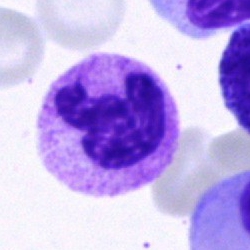
Cell — neutrophil (segmented).